Bone marrow aspirate smear. Cell of interest centered in the field
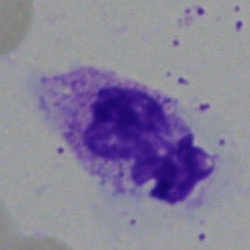

{"cell_type": "polymorphonuclear neutrophil", "lineage": "myeloid"}